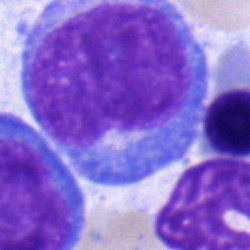

Morphology consistent with a blast.